250×250 px; May-Grünwald-Giemsa/Pappenheim stain; bone marrow smear.
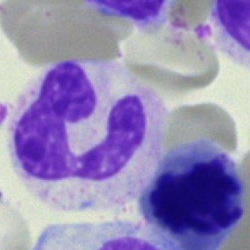

Showing a polymorphonuclear neutrophil.